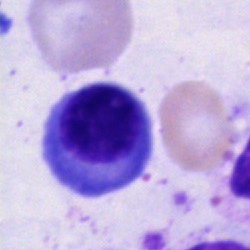
Q: Identify the cell.
A: It is an erythroblast.